Bone marrow aspirate smear — 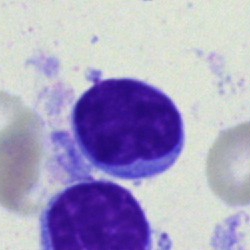

Cell — lymphocyte.